Bone marrow smear; 250×250:
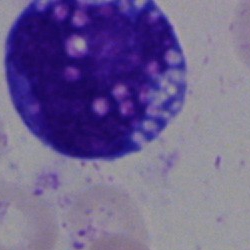
{"cell_type": "blast cell"}